Bone marrow aspirate smear
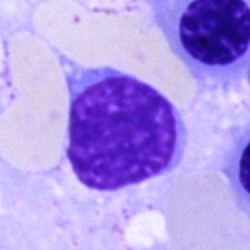Lymphocyte.